Bone marrow smear — 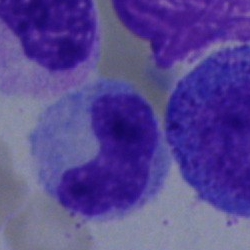
The classification is neutrophil (band).